100× oil immersion, 14.14 px/µm. Peripheral blood film: 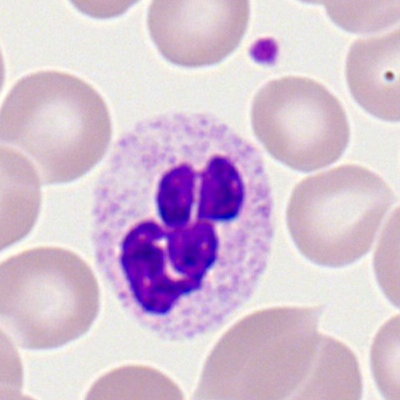
Classification — neutrophil (segmented).